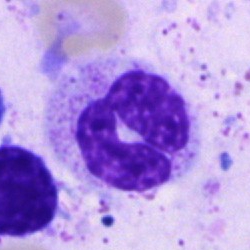 A polymorphonuclear neutrophil on a bone marrow smear.